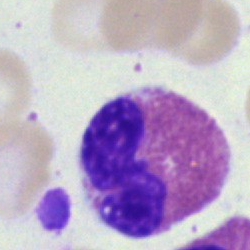

The cell is eosinophilic granulocyte.